Bone marrow aspirate smear: 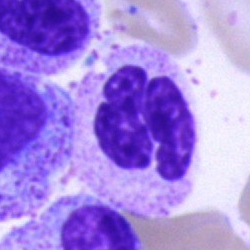

Q: What is shown here?
A: A neutrophil (segmented).